Bone marrow smear
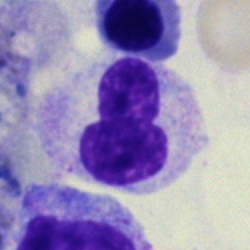Morphology consistent with a band neutrophil.